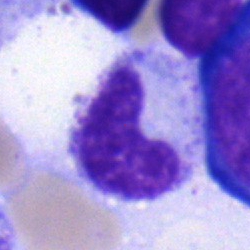Specimen: bone marrow aspirate smear.
Classification: metamyelocyte.
Lineage: myeloid.